Bone marrow smear. Pappenheim-stained. Cropped around one cell: 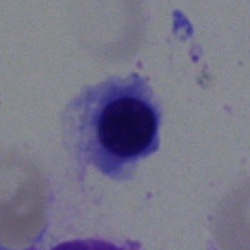

Specimen: bone marrow aspirate smear.
Cell: nucleated red blood cell.